Bone marrow aspirate smear: 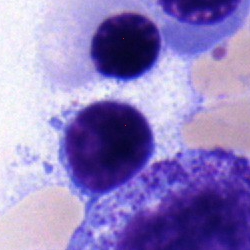
Morphology consistent with a lymphocyte.